Bone marrow aspirate smear: 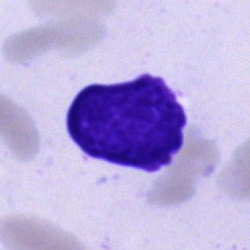
Showing an artifact.